Bone marrow aspirate smear — 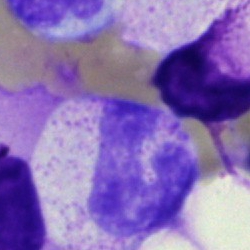

The cell is stab cell.